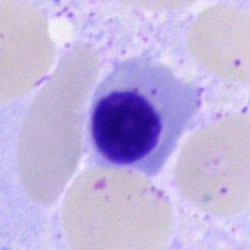

Q: What cell is this?
A: A nucleated red cell.